250×250 px; bone marrow aspirate smear
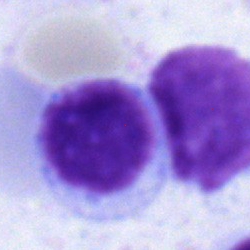

The cell shown is a lymphocyte.